Bone marrow smear. Cell of interest centered in the field. MGG-stained:
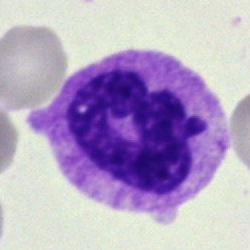 Q: Identify the cell.
A: It is a segmented neutrophil.